40× oil immersion. Bone marrow smear.
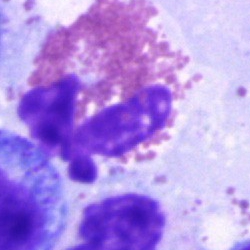 Q: What type of cell is this?
A: An eosinophilic granulocyte.